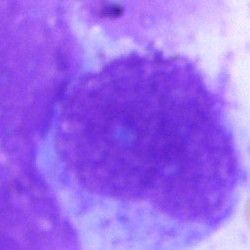 Specimen: bone marrow smear.
Cell: artifact.